Bone marrow smear. 250×250 px:
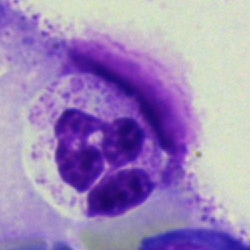
Morphology consistent with a segmented neutrophil.